Pappenheim-stained · bone marrow smear: 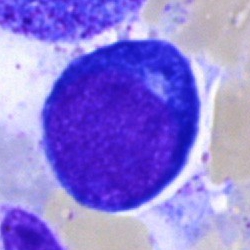
Q: Which cell type is shown here?
A: This is a proerythroblast.